Bone marrow aspirate smear; cell of interest centered in the field.
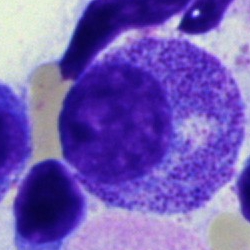
Morphological class: progranulocyte.